Bone marrow smear: 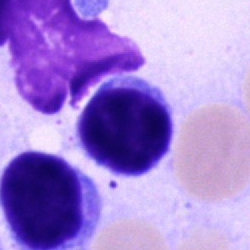

Cell — lymphocyte.